Peripheral blood smear.
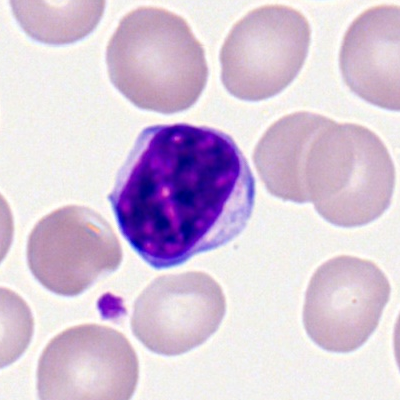A lymphocyte.